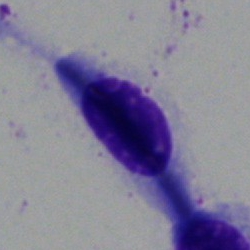 Morphology → artefact.